Peripheral blood smear; image size 400×400.
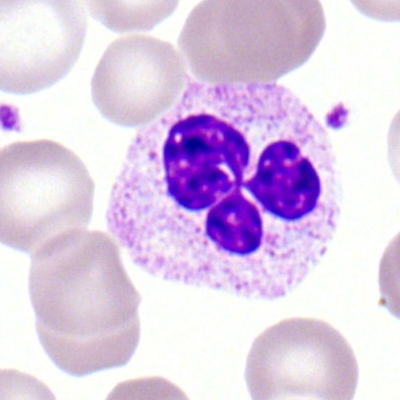

Morphology consistent with a neutrophil (segmented).